Bone marrow smear.
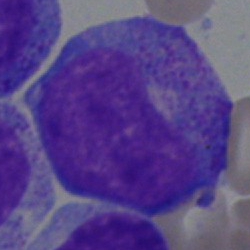{"cell_type": "progranulocyte"}